Bone marrow aspirate smear; MGG-stained; 40× oil immersion
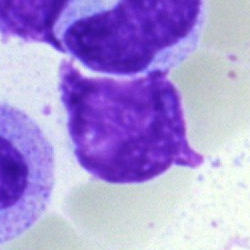 Specimen: bone marrow aspirate smear.
Classification: artifact.